Bone marrow aspirate smear:
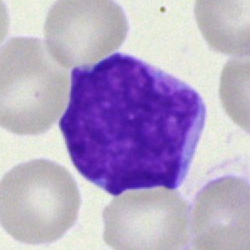A blast cell.